Bone marrow aspirate smear.
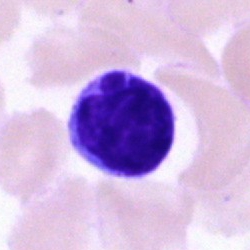 Q: What is the morphological classification of this cell?
A: A lymphocyte.